250×250 · bone marrow aspirate smear · Pappenheim-stained — 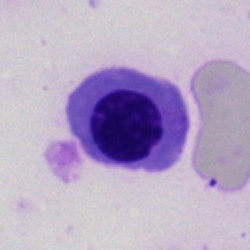

Morphology — erythroblast.